Bone marrow aspirate smear.
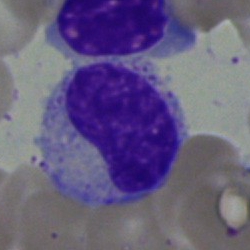Q: What is shown here?
A: Metamyelocyte.